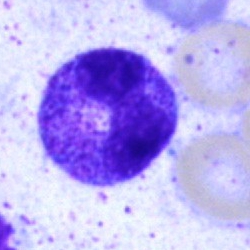

Single-cell crop from a bone marrow smear: polymorphonuclear neutrophil.